Bone marrow aspirate smear — 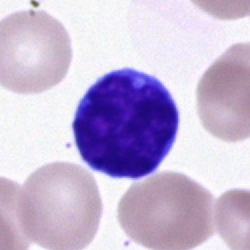 Classification = lymphocyte.